40× objective, oil immersion. Bone marrow aspirate smear
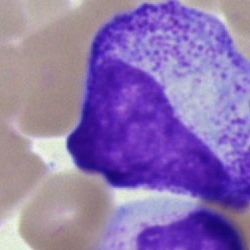Q: What type of cell is this?
A: Promyelocyte.